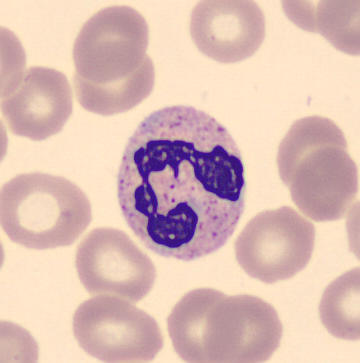Preparation: Peripheral blood smear · field centered on one cell. Cell type: segmented neutrophil.